Bone marrow smear: 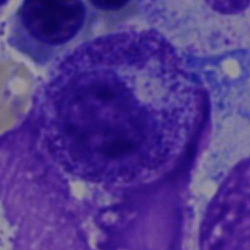Showing a metamyelocyte.